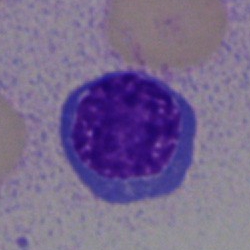An erythroblast on a bone marrow smear.